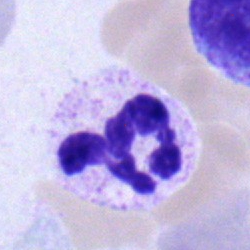 Morphological class — polymorphonuclear neutrophil.